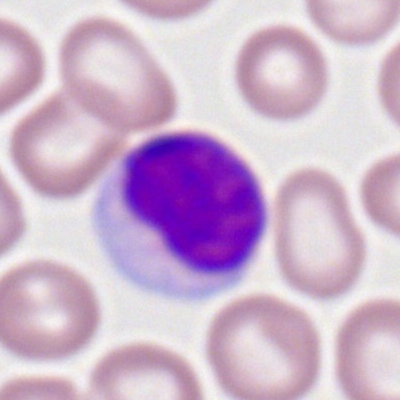

Morphology → lymphocyte.